Brightfield, 40× oil-immersion objective. Bone marrow aspirate smear
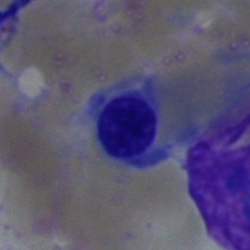The cell shown is an erythroblast.